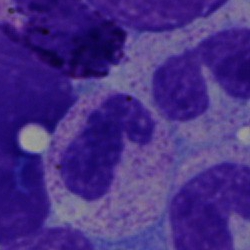Bone marrow smear showing a segmented neutrophil.